Bone marrow aspirate smear; MGG-stained — 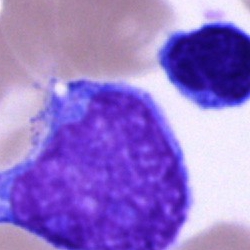 Q: Which cell type is shown here?
A: A blast.